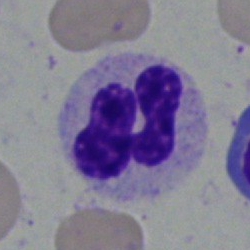

Cell: polymorphonuclear neutrophil.